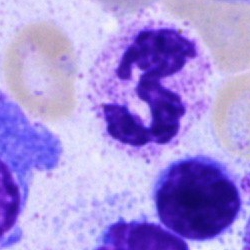
Q: What is shown here?
A: It is a neutrophil (segmented).